May-Grünwald-Giemsa/Pappenheim stain; bone marrow smear
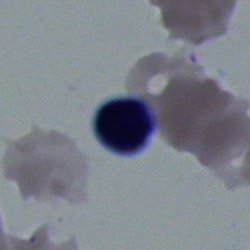{"cell_type": "lymphocyte", "lineage": "lymphoid"}